Bone marrow aspirate smear; Pappenheim-stained:
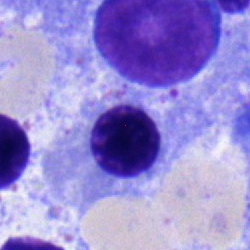 Nucleated red cell.